40× objective, oil immersion. Bone marrow aspirate smear.
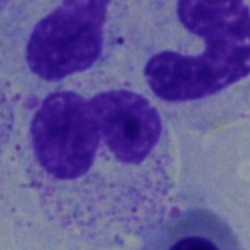Morphological class = segmented neutrophil.